Bone marrow aspirate smear — 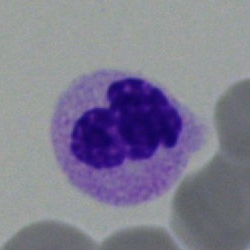Q: What is the morphological classification of this cell?
A: A polymorphonuclear neutrophil.